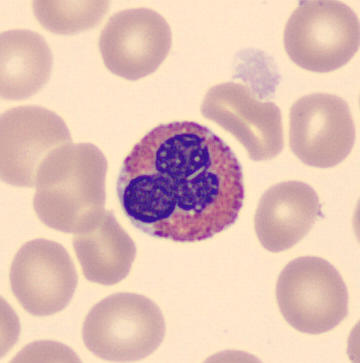 Morphology — eosinophil.